250×250 · bone marrow smear:
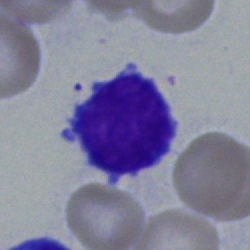The cell is lymphocyte.